Single-cell crop. 40× oil immersion. Bone marrow smear — 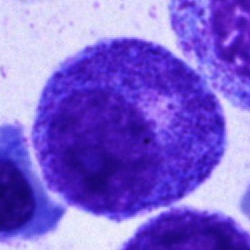Classification = promyelocyte.